Bone marrow smear — 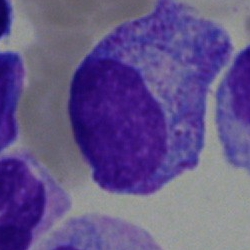

Specimen: bone marrow smear.
Morphological class: myelocyte.
Lineage: myeloid.